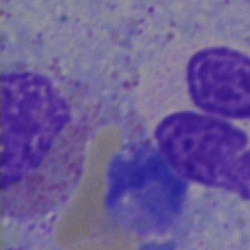

Single-cell crop from a bone marrow smear: artefact.